Peripheral blood film: 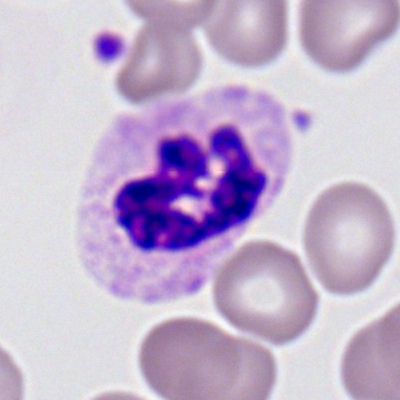Cell = neutrophil (segmented).